Bone marrow smear:
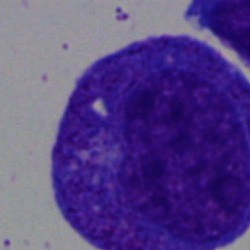
Cell type: progranulocyte.